Image size 250×250. Bone marrow smear. Cell of interest centered in the field
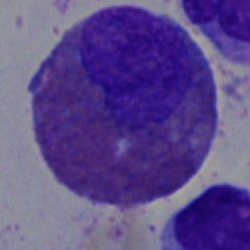
Q: Which cell type is shown here?
A: This is an eosinophil.